100× objective, oil immersion; peripheral blood smear — 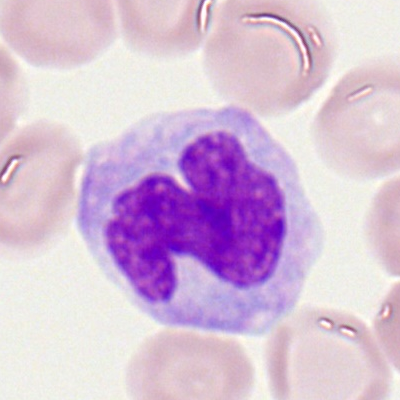A monocyte.